Bone marrow smear: 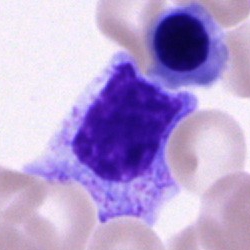An unidentifiable cell.